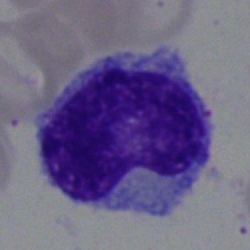The cell type is metamyelocyte.